Bone marrow aspirate smear
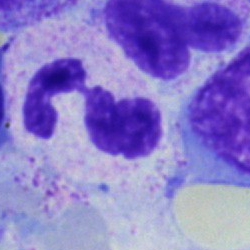Q: Identify the cell.
A: A neutrophil (segmented).